400 by 400 pixels · peripheral blood film · 100× oil immersion: 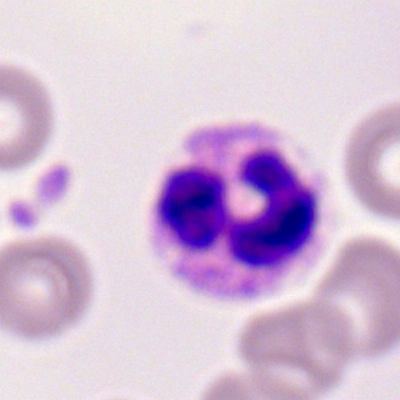

Classification = polymorphonuclear neutrophil.